Bone marrow smear. Single-cell crop. Pappenheim-stained — 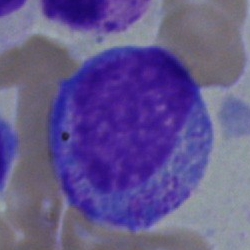 Morphology consistent with a promyelocyte.